Bone marrow aspirate smear; 40× objective, oil immersion — 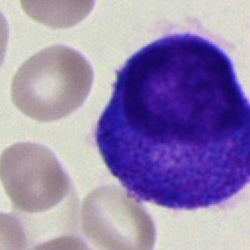

Specimen: bone marrow aspirate smear.
Classification: progranulocyte.
Lineage: myeloid.